Field centered on one cell; May-Grünwald-Giemsa stain; bone marrow smear.
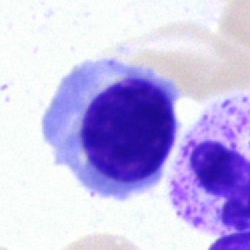 Specimen: bone marrow aspirate smear.
Classification: nucleated red cell.
Lineage: erythroid.